Peripheral blood smear: 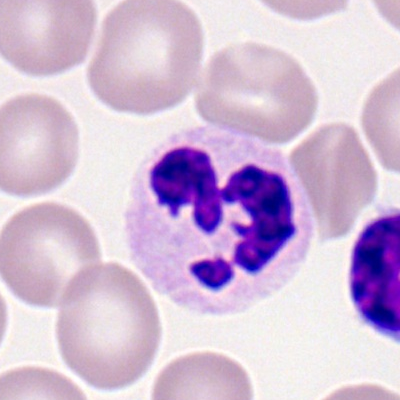The morphological class is segmented neutrophil.